Bone marrow smear: 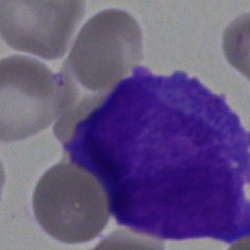 Specimen: bone marrow smear.
Cell type: blast cell.